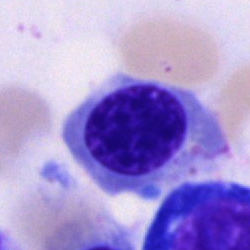Showing a normoblast.